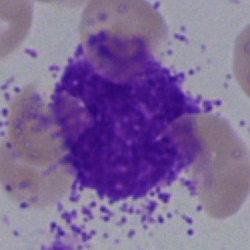 Q: What is shown here?
A: It is an artefact.